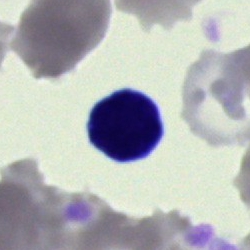

Bone marrow smear showing an unidentifiable cell.